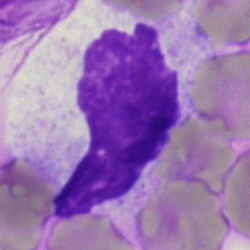Q: What is shown here?
A: It is an artifact.